Bone marrow aspirate smear:
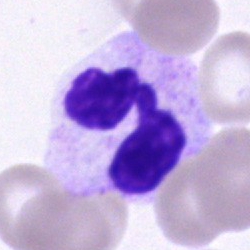
Cell = polymorphonuclear neutrophil.